250×250 px; bone marrow smear: 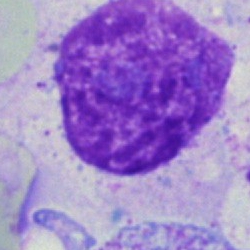 Artefact.